Bone marrow smear — 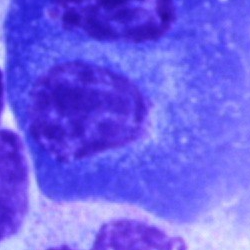Morphology → plasma cell.